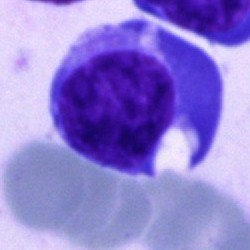Q: What type of cell is this?
A: Blast cell.